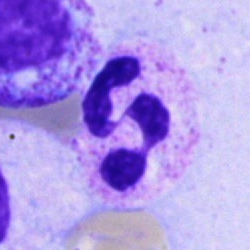

Q: Which cell type is shown here?
A: This is a segmented neutrophil.